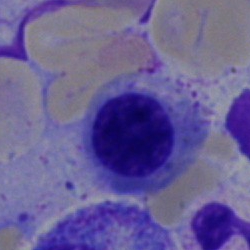Nucleated red cell.